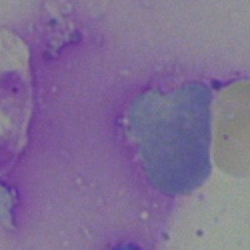
Showing an artifact.